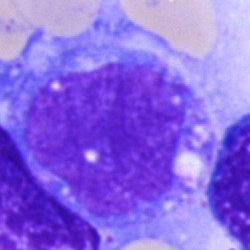

Cell: monocyte.